Field centered on one cell · bone marrow smear: 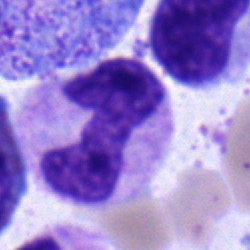

Impression → neutrophil (band).